Bone marrow aspirate smear: 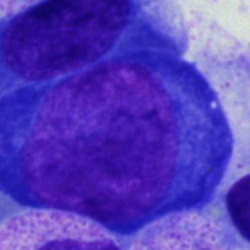
Cell type = pronormoblast.